Brightfield microscopy, 40× oil immersion · field centered on one cell · bone marrow smear.
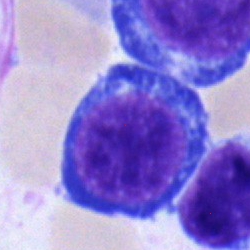Morphological class = normoblast.